Bone marrow smear
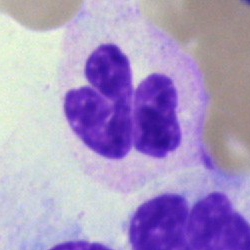Morphology — polymorphonuclear neutrophil.